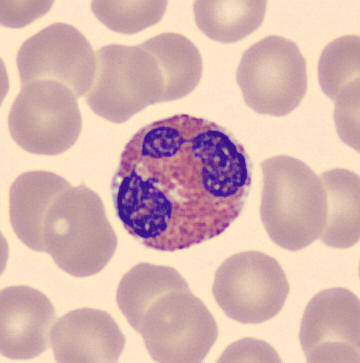

Acquisition: MGG-stained. Automated cell imaging (CellaVision DM96). Peripheral blood smear.
This is an eosinophilic granulocyte.